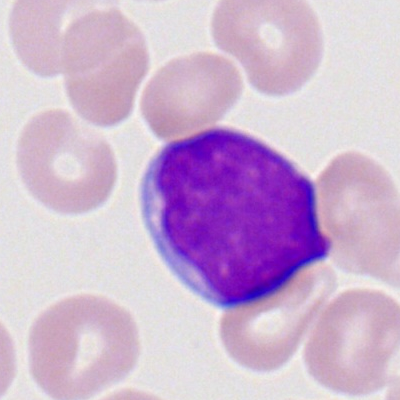 Specimen: peripheral blood film.
Morphological class: myeloblast.